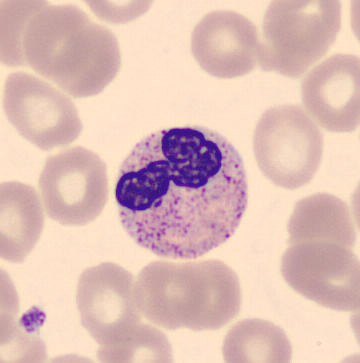
Cell of interest centered in the field; peripheral blood film; 360 by 363 pixels.

Cell at the center identified as a band neutrophil.